Bone marrow smear
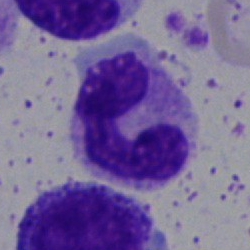Neutrophil (band).